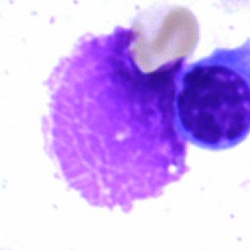 An artefact.